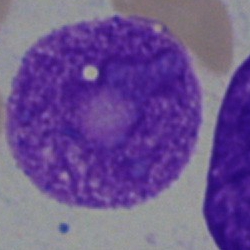 Morphology — artifact.